Bone marrow smear:
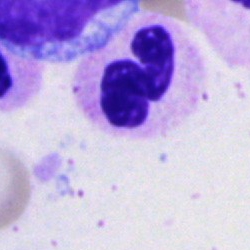This is a neutrophil (segmented).